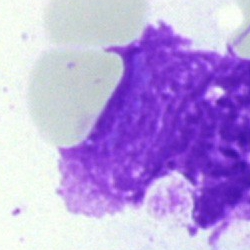

Q: What is shown here?
A: An artifact.